Bone marrow aspirate smear · 40× objective, oil immersion
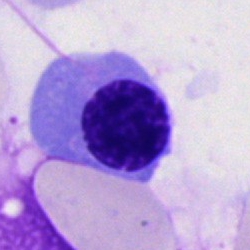 The morphological class is nucleated red cell.